Field centered on one cell. Bone marrow aspirate smear: 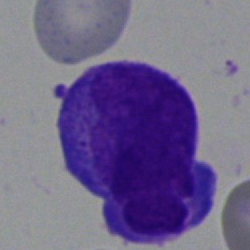Q: What type of cell is this?
A: Blast.